Bone marrow smear
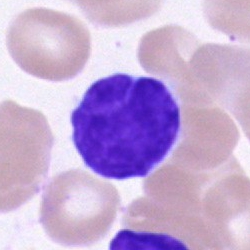 A lymphocyte.